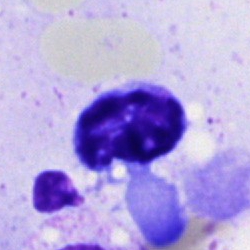
Impression — lymphocyte.